Bone marrow aspirate smear — 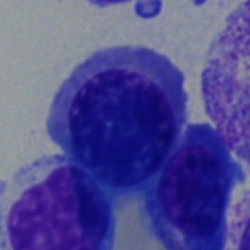Cell: erythroblast.